Bone marrow aspirate smear.
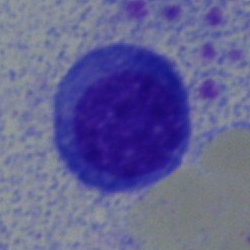
Morphology consistent with a plasmacyte.